Bone marrow smear · Pappenheim-stained · 250 by 250 pixels: 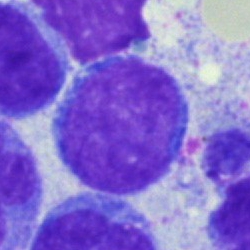 Cell at the center identified as a blast.